Bone marrow smear: 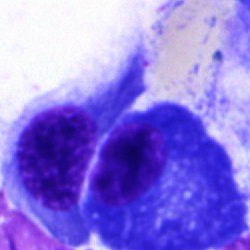{"cell_type": "plasmacyte", "lineage": "lymphoid"}